250 by 250 pixels; bone marrow aspirate smear — 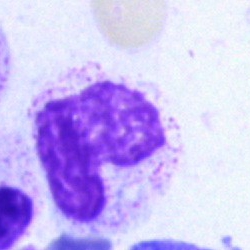

Q: What is shown here?
A: It is an artifact.